Peripheral blood smear — 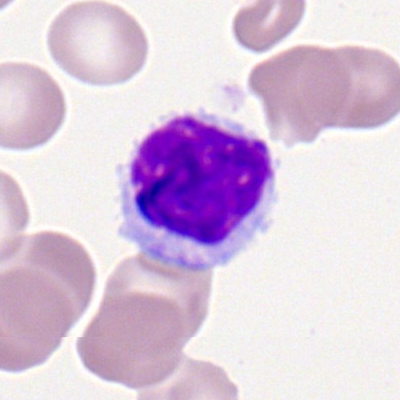

Specimen: peripheral blood film.
Cell: lymphocyte.